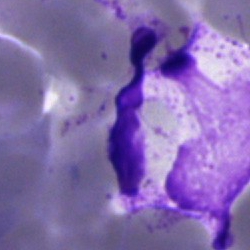

Specimen: bone marrow aspirate smear.
Morphological class: artifact.